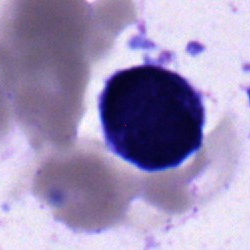 Classification: blast.